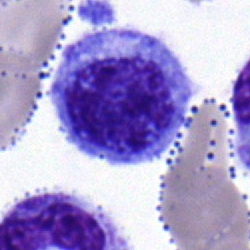 Morphology — myelocyte.